Bone marrow aspirate smear:
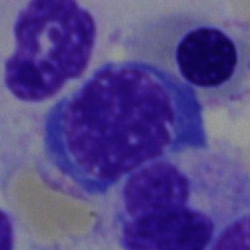Erythroblast.